Bone marrow smear: 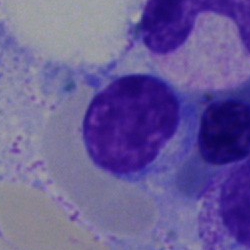
The cell shown is a lymphocyte.